Bone marrow smear — 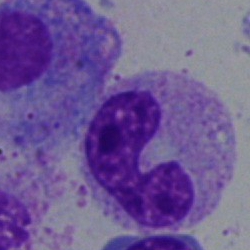This is a band-form neutrophil.